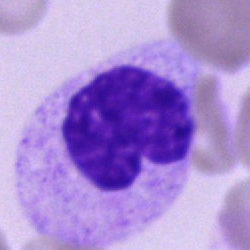

The cell shown is a metamyelocyte.